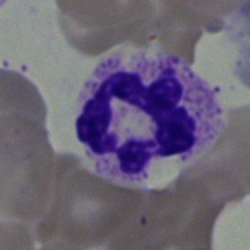

Morphological class — polymorphonuclear neutrophil.